Bone marrow smear.
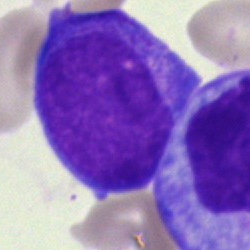

Showing a blast.